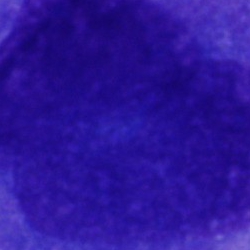
The cell shown is an artifact.